Bone marrow smear.
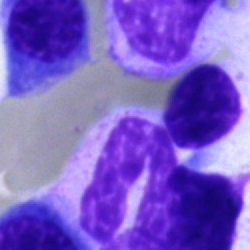{"cell_type": "artefact"}